Brightfield microscopy, 40× oil immersion. Bone marrow smear. Pappenheim-stained: 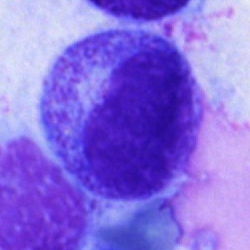
The cell shown is a promyelocyte.